Pappenheim-stained · bone marrow smear
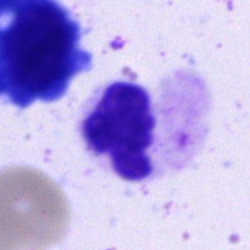Q: Identify the cell.
A: This is a neutrophil (segmented).